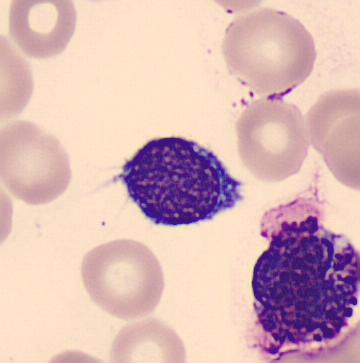

The cell type is lymphocyte.

Preparation: Peripheral blood film; 360 by 363 pixels.